40× objective, oil immersion. Bone marrow aspirate smear:
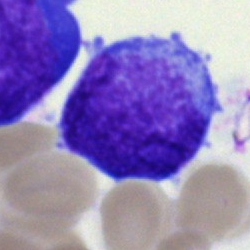 Q: What cell is this?
A: An immature lymphocyte.